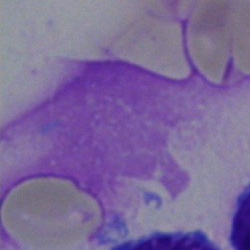This is an artefact.